Bone marrow smear · single-cell crop · Pappenheim-stained.
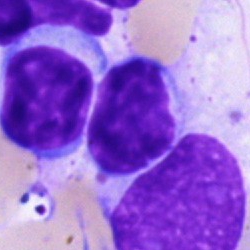

The classification is lymphocyte.